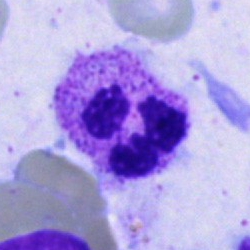

Bone marrow smear showing a segmented neutrophil.